Pappenheim-stained. Bone marrow aspirate smear. Brightfield, 40× oil-immersion objective: 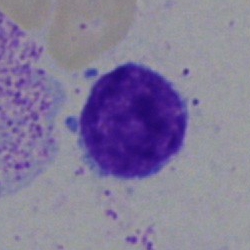
Cell = lymphocyte.